Bone marrow smear:
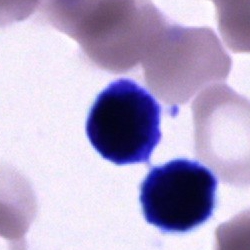

Unidentifiable cell.